Bone marrow aspirate smear.
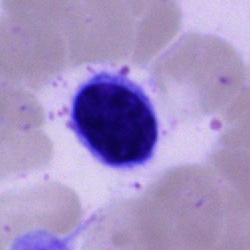Impression → plasmacyte.